Bone marrow smear · May-Grünwald-Giemsa/Pappenheim stain:
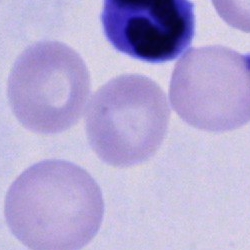Q: Which cell type is shown here?
A: This is an unidentifiable cell.